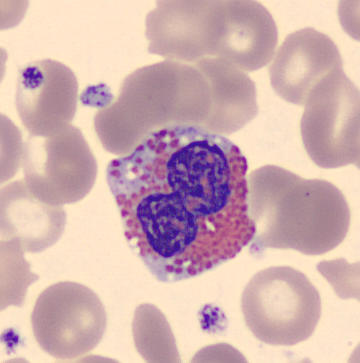
Acquisition: Peripheral blood smear. An eosinophilic granulocyte.